Bone marrow smear:
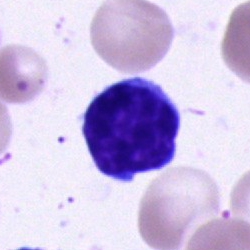A lymphocyte.